Bone marrow smear.
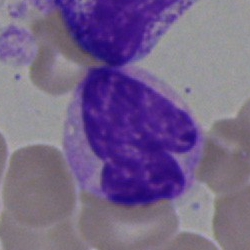

Unidentifiable cell.